Bone marrow smear:
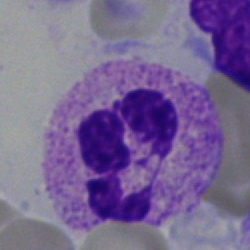

Q: What type of cell is this?
A: It is a neutrophil (segmented).